Bone marrow aspirate smear
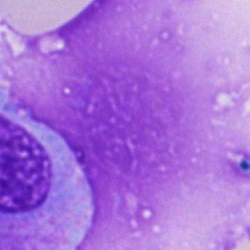Classification: artifact.